Single-cell crop; MGG-stained; bone marrow aspirate smear.
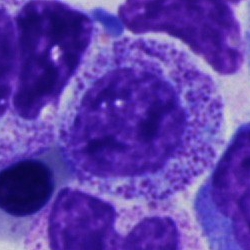

Morphology — myelocyte.